Bone marrow aspirate smear · field centered on one cell · 40× oil immersion
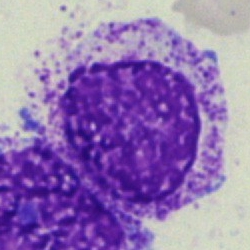Specimen: bone marrow smear.
Cell type: promyelocyte.
Lineage: myeloid.